MGG-stained · bone marrow aspirate smear: 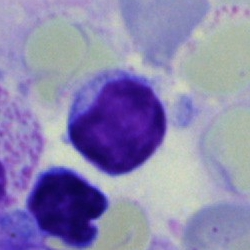 {"cell_type": "lymphocyte"}